Peripheral blood smear; cropped around one cell:
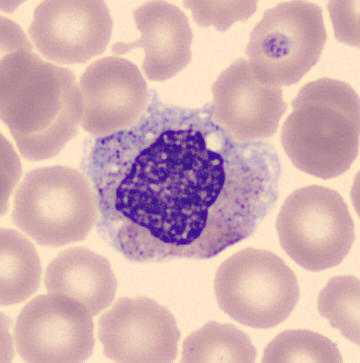 The morphological class is metamyelocyte.